MGG-stained · bone marrow aspirate smear · single-cell crop:
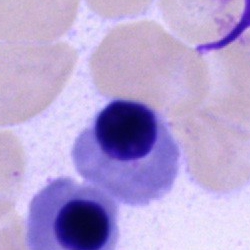 Nucleated red cell.